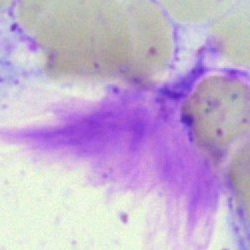

An artifact.